40× oil immersion; bone marrow aspirate smear
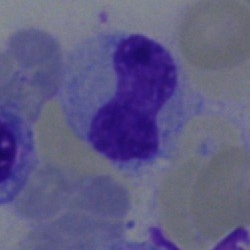

Showing a band neutrophil.